Bone marrow smear
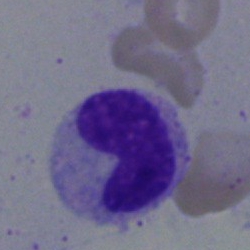

{"cell_type": "band neutrophil", "lineage": "myeloid"}